Bone marrow aspirate smear: 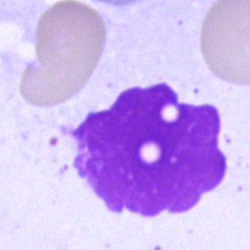

Q: What is shown here?
A: Artifact.